Bone marrow aspirate smear:
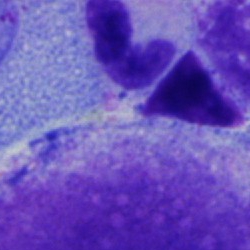 Morphology — artifact.